Brightfield microscopy, 40× oil immersion; bone marrow aspirate smear:
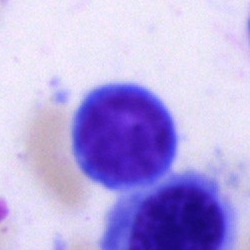Q: What is the morphological classification of this cell?
A: Lymphocyte.